Bone marrow smear
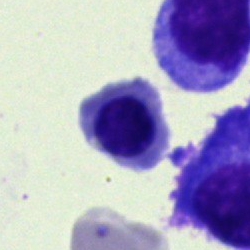

Q: Which cell type is shown here?
A: Nucleated red blood cell.